Bone marrow smear. May-Grünwald-Giemsa/Pappenheim stain. 40× objective, oil immersion — 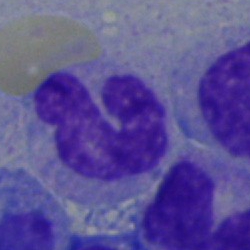Q: What type of cell is this?
A: This is a monocyte.